Bone marrow aspirate smear — 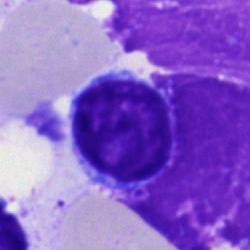Q: What is the morphological classification of this cell?
A: A lymphocyte.